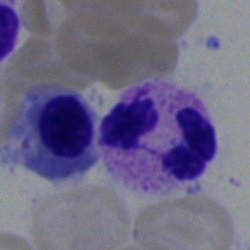
Showing a polymorphonuclear neutrophil.